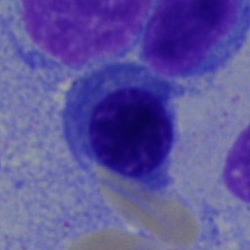

Nucleated red blood cell.